May-Grünwald-Giemsa/Pappenheim stain · bone marrow smear:
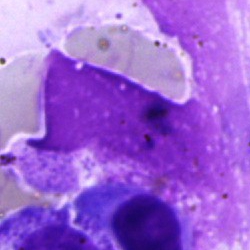

Q: What is shown here?
A: It is an artifact.